Field centered on one cell; bone marrow aspirate smear; 250 by 250 pixels:
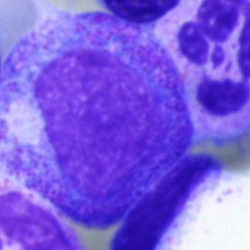

Morphology → progranulocyte.